Pappenheim-stained. Bone marrow aspirate smear — 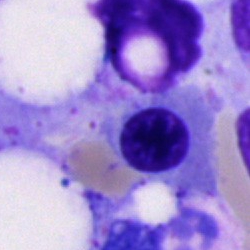Blast.